Bone marrow smear. Brightfield microscopy, 40× oil immersion
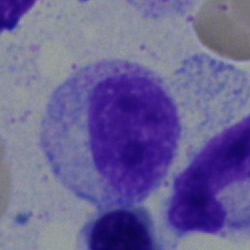Classification — myelocyte.